Cell of interest centered in the field · bone marrow smear · Pappenheim-stained: 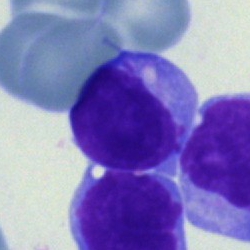 Lymphocyte.